Bone marrow aspirate smear. Cell of interest centered in the field.
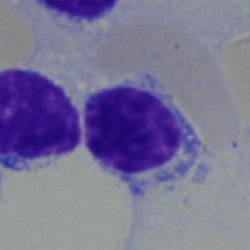
Cell = lymphocyte.